Bone marrow smear
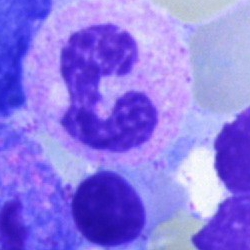Cell type — polymorphonuclear neutrophil.